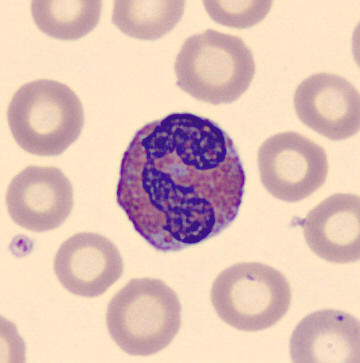 Image: Automated cell imaging (CellaVision DM96). Peripheral blood smear. May Grünwald-Giemsa stain.

{"cell_type": "eosinophilic granulocyte", "lineage": "myeloid"}